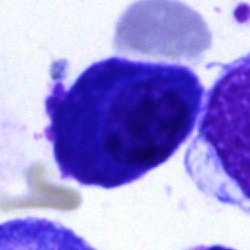

This is a plasmacyte.